MGG-stained. Bone marrow aspirate smear — 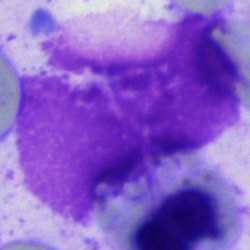 An artifact.